Bone marrow smear.
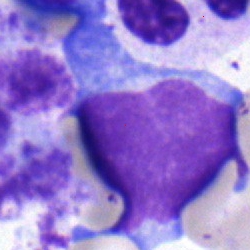Morphology — blast.